Bone marrow smear; image size 250×250
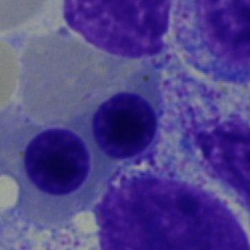The cell type is nucleated red blood cell.